Bone marrow smear — 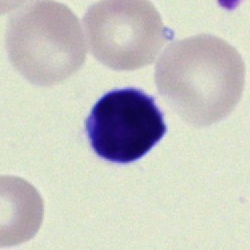

A lymphocyte.